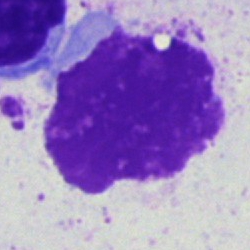
Q: What is shown here?
A: This is an artifact.